Bone marrow smear: 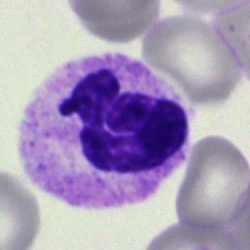

Impression — segmented neutrophil.